250×250 px. Bone marrow aspirate smear. May-Grünwald-Giemsa stain.
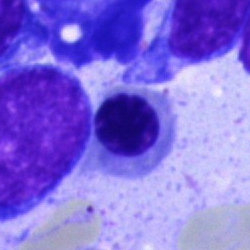

Classification: erythroblast.